Bone marrow aspirate smear. Image size 250×250. 40× oil immersion — 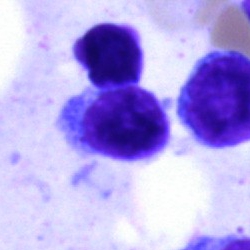Morphological class — lymphocyte.